Pappenheim-stained; cell of interest centered in the field; bone marrow aspirate smear — 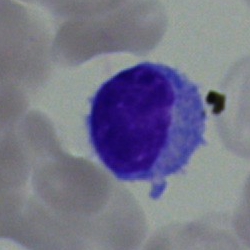The classification is lymphocyte.